Peripheral blood smear
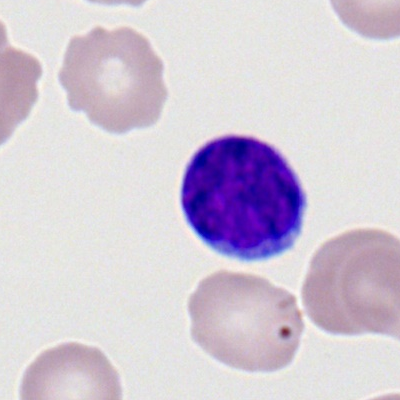

Morphology → lymphocyte.